Bone marrow aspirate smear:
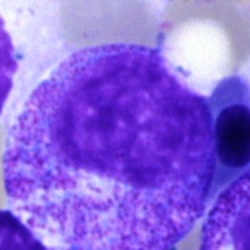
Morphology → myelocyte.